Bone marrow smear:
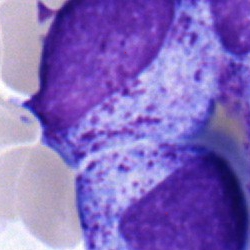
Showing a promyelocyte.